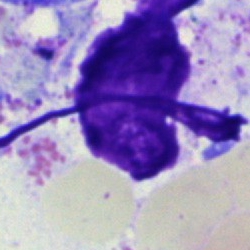
Specimen: bone marrow smear.
Classification: artefact.